Bone marrow smear: 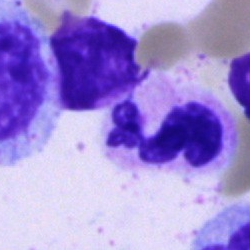 {"cell_type": "polymorphonuclear neutrophil"}